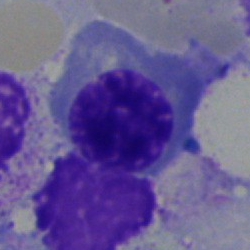 A nucleated red blood cell on a bone marrow smear.